Bone marrow aspirate smear.
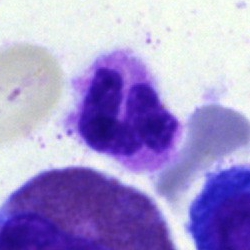
This is a polymorphonuclear neutrophil.